Brightfield, 40× oil-immersion objective; bone marrow smear; image size 250×250:
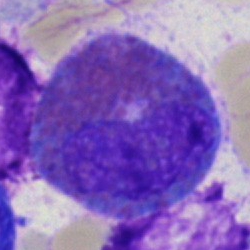

The cell type is eosinophilic granulocyte.